Bone marrow smear · single-cell crop.
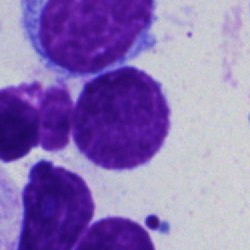An artifact.